Bone marrow smear:
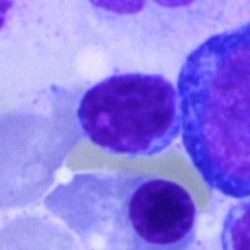Specimen: bone marrow aspirate smear.
Classification: lymphocyte.
Lineage: lymphoid.